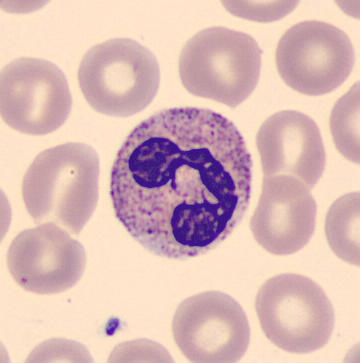

Image: 360×363 px · peripheral blood film · imaged on a CellaVision DM96 analyser.
Q: What type of cell is this?
A: Segmented neutrophil.